400×400; peripheral blood film:
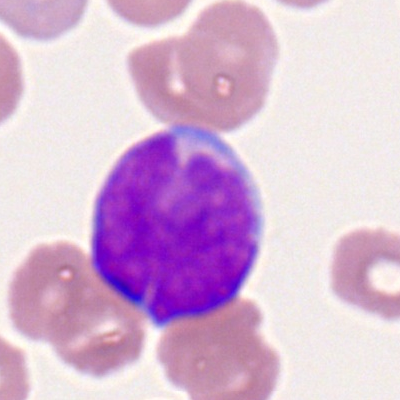Morphology consistent with a myeloid blast.